Peripheral blood smear. 100× oil immersion.
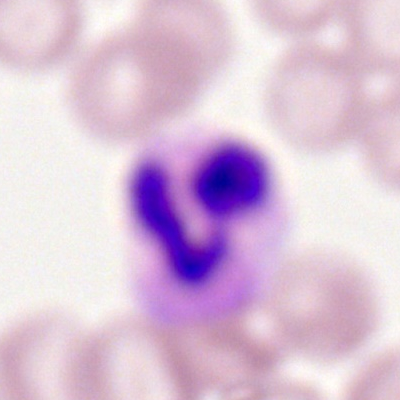
A neutrophil (segmented).